Bone marrow smear. 250×250 px. May-Grünwald-Giemsa/Pappenheim stain.
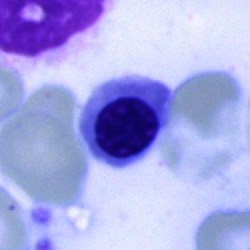
Morphology → normoblast.